Bone marrow smear — 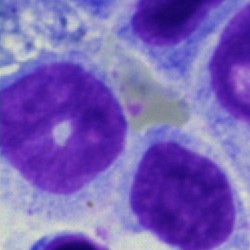

The cell shown is an artifact.